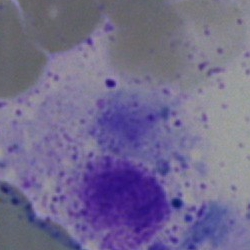 This is an artefact.